MGG-stained. Bone marrow aspirate smear. Field centered on one cell
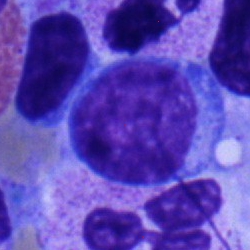
A blast.